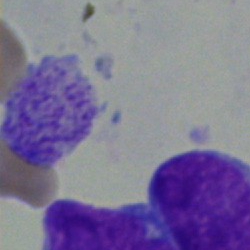An artefact on a bone marrow smear.